Bone marrow smear · 250 by 250 pixels · May-Grünwald-Giemsa/Pappenheim stain
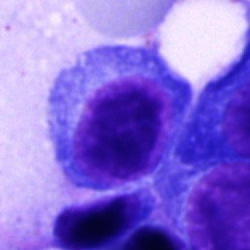 Classification — plasmacyte.